Bone marrow aspirate smear. 40× oil immersion.
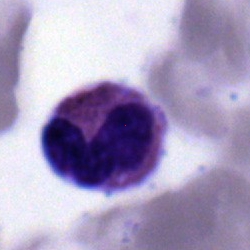
Specimen: bone marrow smear.
Morphological class: eosinophil.
Lineage: myeloid.